Bone marrow aspirate smear. 250×250.
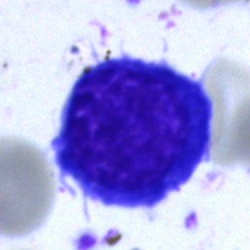 {"cell_type": "nucleated red blood cell"}